MGG-stained · bone marrow aspirate smear: 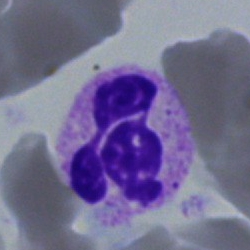 Morphology → polymorphonuclear neutrophil.